Bone marrow aspirate smear:
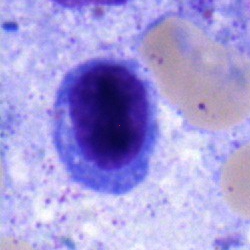
Specimen: bone marrow smear.
Cell: lymphocyte.